Bone marrow aspirate smear — 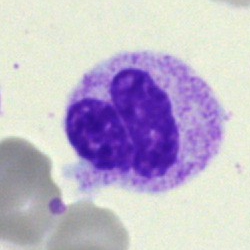

Showing a stab cell.